Bone marrow smear:
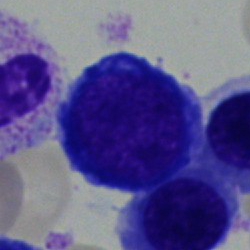 Cell type = proerythroblast.